Bone marrow smear; image size 250×250:
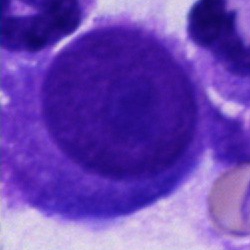
Morphology consistent with a plasmacyte.